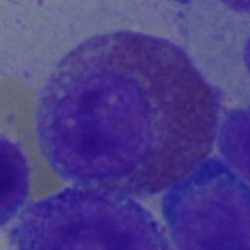Bone marrow smear showing an eosinophilic granulocyte.